Bone marrow aspirate smear. Brightfield, 40× oil-immersion objective: 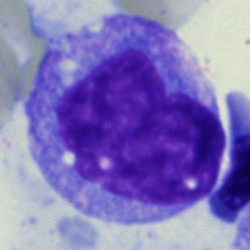 The cell is monocyte.